Bone marrow smear
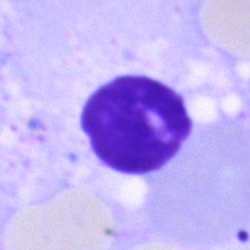

This is an artefact.